Bone marrow aspirate smear — 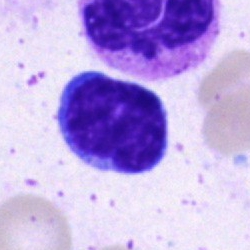

Impression — lymphocyte.